Peripheral blood smear; Romanowsky-type stain — 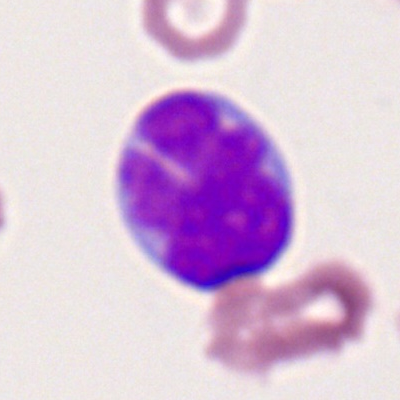A typical lymphocyte.